Romanowsky stain; peripheral blood film: 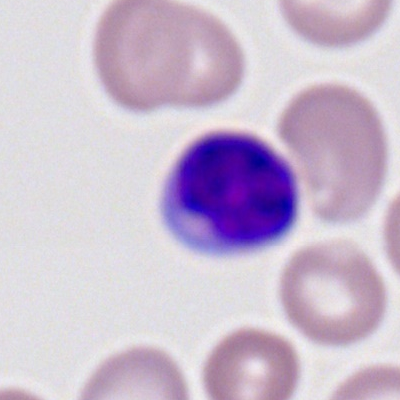
Morphology — lymphocyte.